Bone marrow smear — 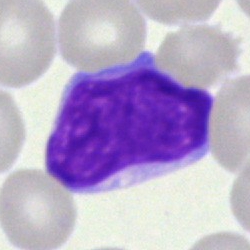

Cell: blast.